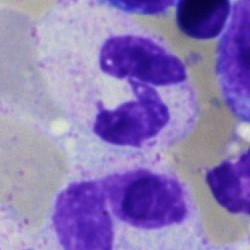
Impression — eosinophilic granulocyte.